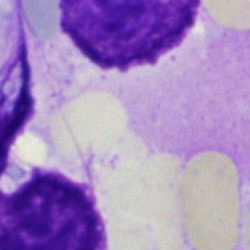

Single-cell crop from a bone marrow smear: artefact.